Bone marrow aspirate smear · 250 by 250 pixels · brightfield microscopy, 40× oil immersion: 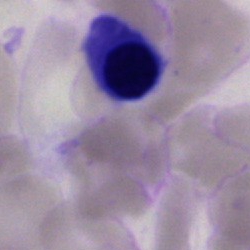
The cell shown is a normoblast.